Bone marrow aspirate smear; field centered on one cell; 250×250 px
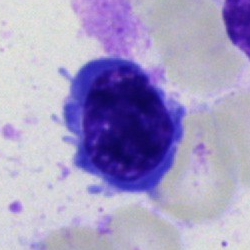 Showing a nucleated red blood cell.